Romanowsky-type stain. Peripheral blood smear. 100× oil immersion, 14.14 px/µm.
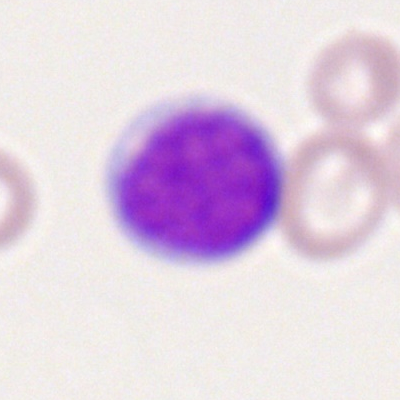

Classification: typical lymphocyte.